Peripheral blood film · 100× oil immersion · 400×400 — 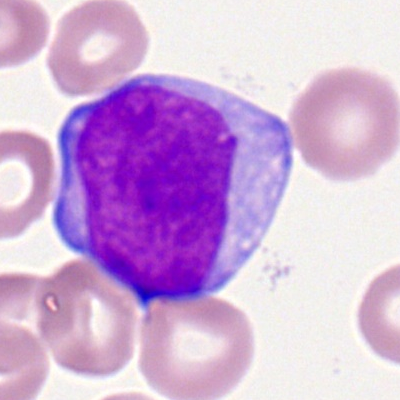Specimen: peripheral blood film.
Classification: myeloid blast.